Pappenheim-stained. Bone marrow smear. Image size 250×250 — 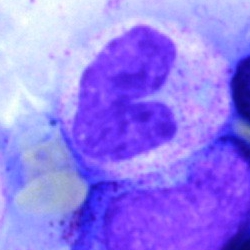 Specimen: bone marrow aspirate smear.
Cell: neutrophil (band).